Bone marrow aspirate smear: 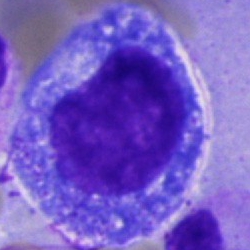 Q: What is shown here?
A: A progranulocyte.